Bone marrow aspirate smear — 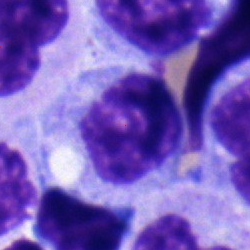Specimen: bone marrow aspirate smear.
Classification: myelocyte.
Lineage: myeloid.